May-Grünwald-Giemsa/Pappenheim stain · bone marrow aspirate smear · single-cell crop — 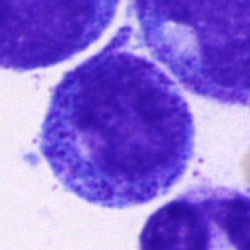 {"cell_type": "progranulocyte"}